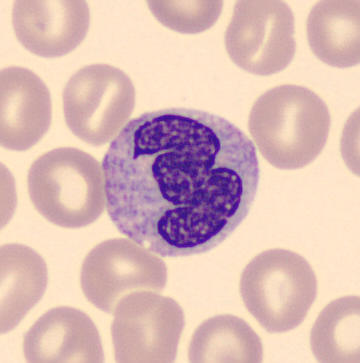Morphology — monocyte.